Peripheral blood smear.
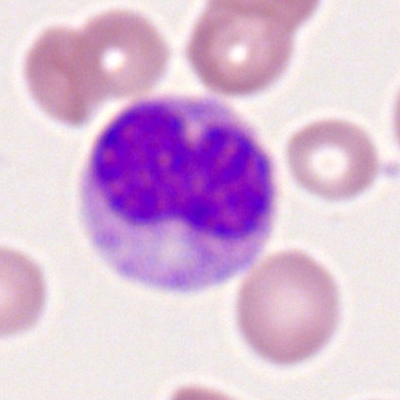

A band neutrophil.